Bone marrow smear · brightfield, 40× oil-immersion objective — 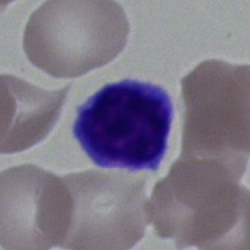 Q: Identify the cell.
A: This is a lymphocyte.